Bone marrow aspirate smear: 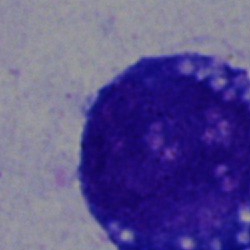 Morphology → blast cell.